Bone marrow aspirate smear. Cropped around one cell:
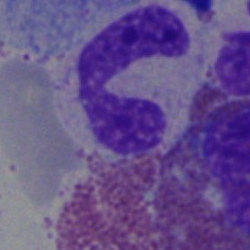Cell = polymorphonuclear neutrophil.